250×250 · single-cell crop · bone marrow aspirate smear: 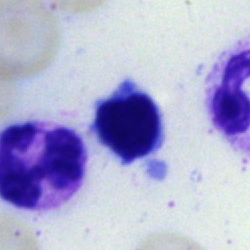 Showing a lymphocyte.